Bone marrow aspirate smear:
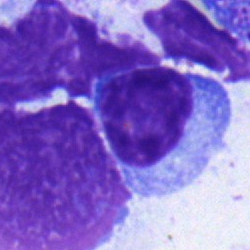Specimen: bone marrow aspirate smear.
Cell: lymphocyte.
Lineage: lymphoid.